Bone marrow aspirate smear: 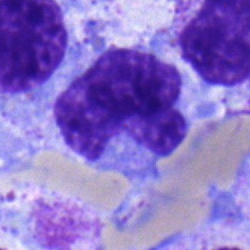

Q: What is shown here?
A: It is a monocyte.